Bone marrow smear.
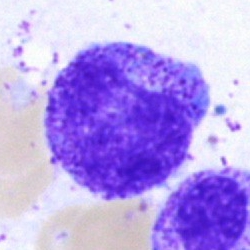 Morphology → myelocyte.